Bone marrow aspirate smear · image size 250×250 · May-Grünwald-Giemsa stain.
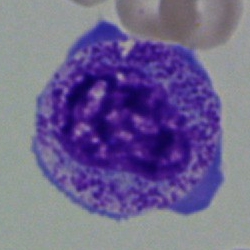

Q: What type of cell is this?
A: Progranulocyte.